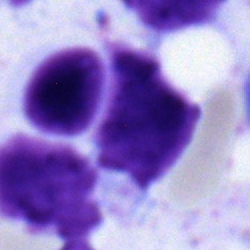
Q: What is shown here?
A: This is a lymphocyte.